40× oil immersion; bone marrow smear; 250×250.
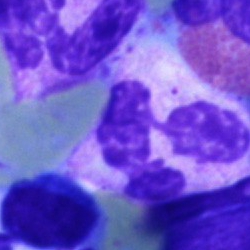Q: What cell is this?
A: Segmented neutrophil.